Bone marrow smear.
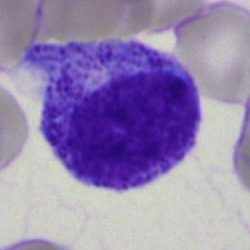

Cell type — myelocyte.